Bone marrow aspirate smear; 250×250.
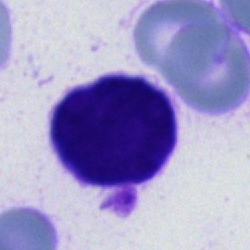 Q: What type of cell is this?
A: It is an unidentifiable cell.